Bone marrow aspirate smear
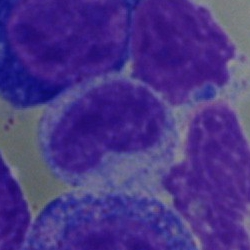
Specimen: bone marrow aspirate smear.
Morphological class: metamyelocyte.
Lineage: myeloid.